Bone marrow aspirate smear. Cropped around one cell.
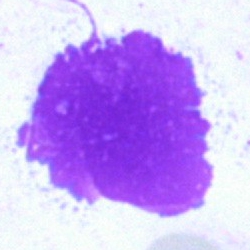 Cell type — artefact.